Cropped around one cell; bone marrow aspirate smear.
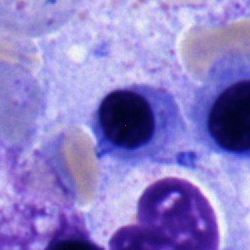 Impression — normoblast.